Peripheral blood film.
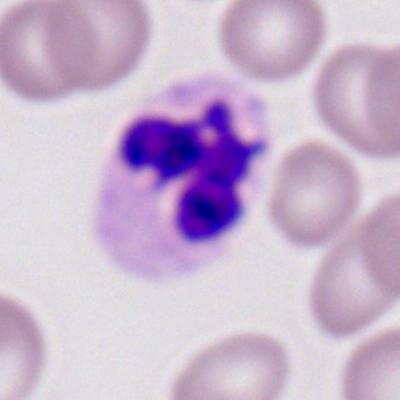

{"cell_type": "segmented neutrophil", "lineage": "myeloid"}